Bone marrow aspirate smear
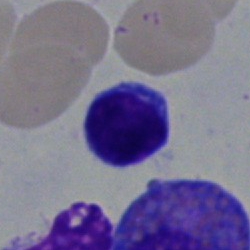 Q: What is the morphological classification of this cell?
A: This is a lymphocyte.